Bone marrow aspirate smear. Cropped around one cell:
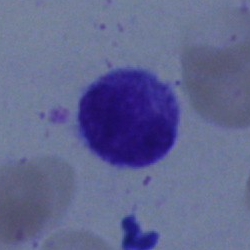The classification is lymphocyte.